Bone marrow aspirate smear
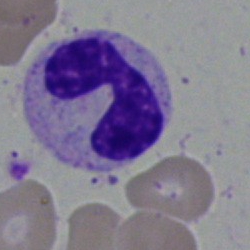

Morphological class = band neutrophil.